Bone marrow aspirate smear:
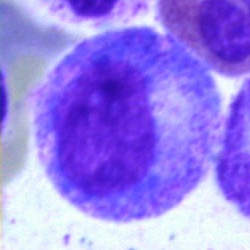

Promyelocyte.